Bone marrow aspirate smear:
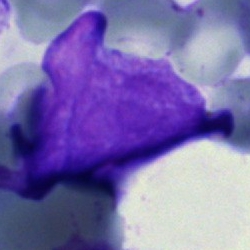
The cell type is blast.